250×250 px; 40× oil immersion; bone marrow smear — 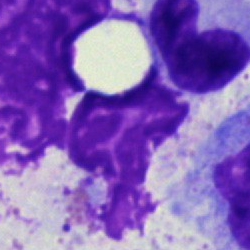

This is an artifact.